Bone marrow aspirate smear
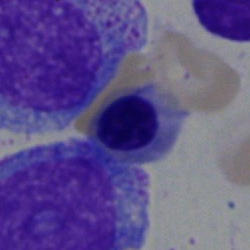 Morphology consistent with a normoblast.